Bone marrow aspirate smear
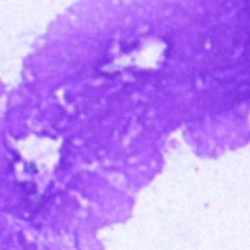
Morphology — artefact.